Peripheral blood film.
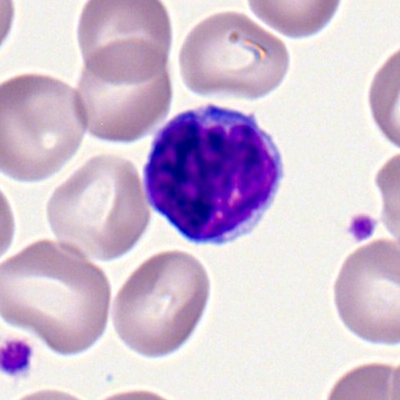
The cell shown is a lymphocyte.